Bone marrow smear.
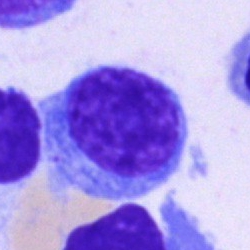Lymphocyte.